Bone marrow smear: 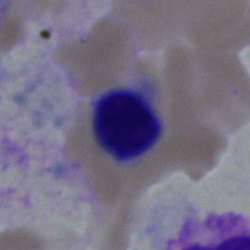 Impression — erythroblast.